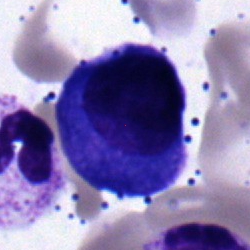

Specimen: bone marrow aspirate smear.
Classification: plasmacyte.